Bone marrow smear · brightfield, 40× oil-immersion objective — 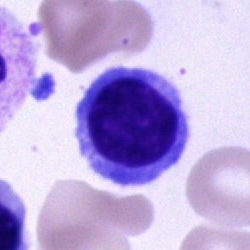

Morphological class = lymphocyte.